Bone marrow smear · image size 250×250: 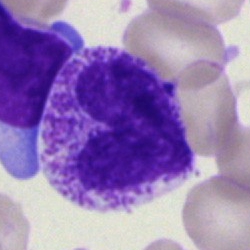Q: What cell is this?
A: Metamyelocyte.